Bone marrow smear; Pappenheim-stained — 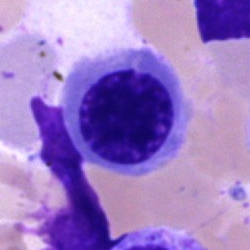Specimen: bone marrow aspirate smear.
Classification: nucleated red blood cell.
Lineage: erythroid.